Peripheral blood film; M8 digital microscope (Precipoint), 100× oil immersion
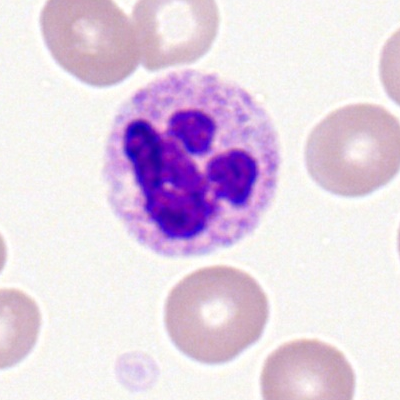
Cell — neutrophil (segmented).